Bone marrow aspirate smear.
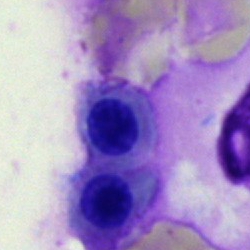Nucleated red blood cell.